Bone marrow smear.
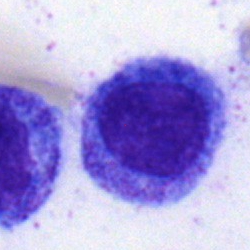 Cell type — progranulocyte.